Bone marrow aspirate smear — 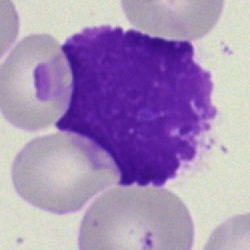 Classification = artefact.